Bone marrow smear:
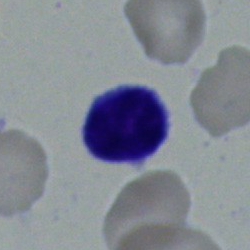
This is a lymphocyte.